Bone marrow smear. 250×250 px. 40× oil immersion:
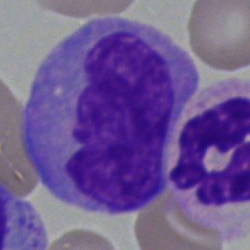Monocyte.